Bone marrow aspirate smear; image size 250×250; brightfield, 40× oil-immersion objective:
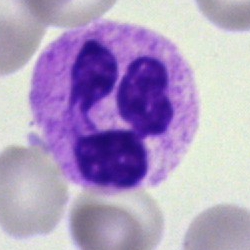Q: What is the morphological classification of this cell?
A: A neutrophil (segmented).